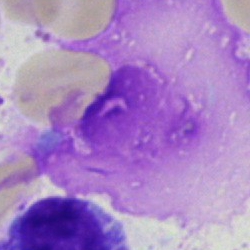
Morphology consistent with an artifact.